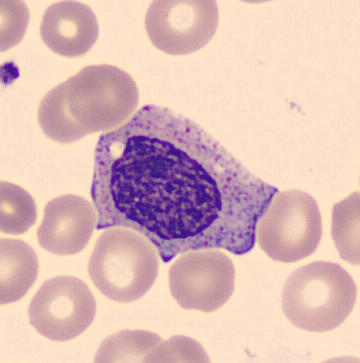 Preparation: Peripheral blood smear; CellaVision DM96; field centered on one cell.
A myelocyte.